Bone marrow smear — 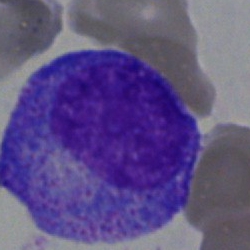

Morphology — promyelocyte.